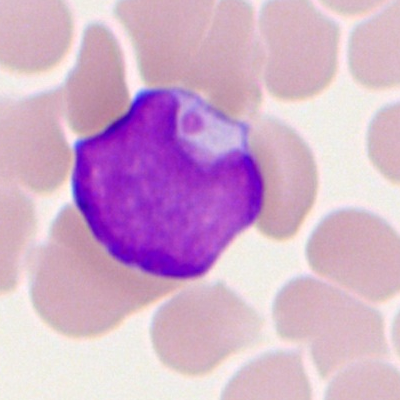

A myeloblast on a peripheral blood smear.